Bone marrow smear; Pappenheim-stained; 40× objective, oil immersion
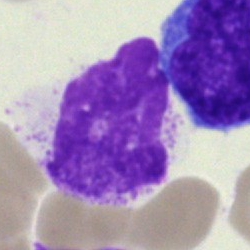Impression → artifact.